Cropped around one cell; 250×250; bone marrow aspirate smear.
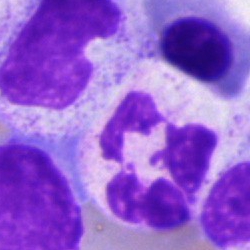 Q: Which cell type is shown here?
A: Polymorphonuclear neutrophil.